Brightfield microscopy, 40× oil immersion; bone marrow aspirate smear — 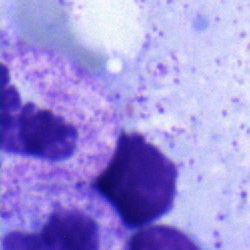
Classification: polymorphonuclear neutrophil.